Bone marrow smear — 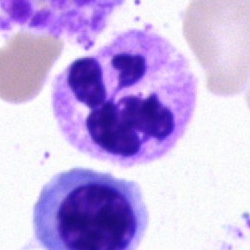Segmented neutrophil.